Bone marrow smear · MGG-stained · cell of interest centered in the field.
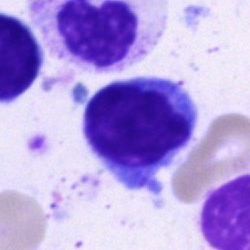 {"cell_type": "lymphocyte", "lineage": "lymphoid"}